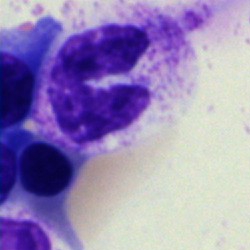

Specimen: bone marrow smear.
Cell: segmented neutrophil.